Bone marrow aspirate smear: 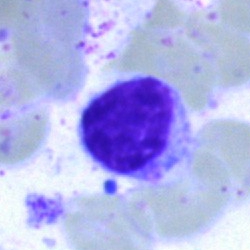 Q: What is shown here?
A: This is a lymphocyte.